40× oil immersion; bone marrow aspirate smear; cell of interest centered in the field:
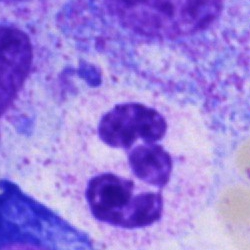

Impression — polymorphonuclear neutrophil.